Brightfield microscopy, 40× oil immersion · bone marrow smear · May-Grünwald-Giemsa stain — 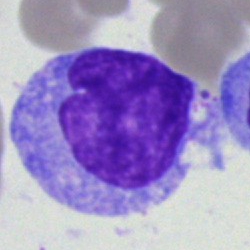

Q: Which cell type is shown here?
A: This is a monocyte.